May-Grünwald-Giemsa stain · bone marrow smear — 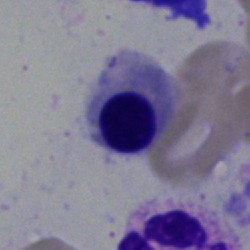
This is a normoblast.